Bone marrow aspirate smear.
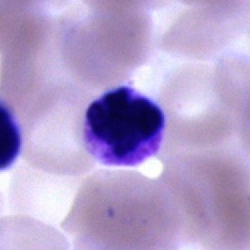

Polymorphonuclear neutrophil.